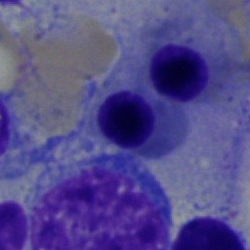Classification — erythroblast.